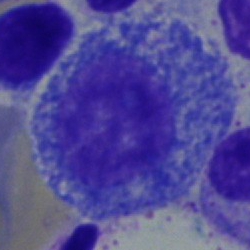

{"cell_type": "progranulocyte"}